Bone marrow smear · MGG-stained.
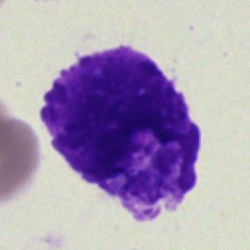Artifact.